Brightfield microscopy, 40× oil immersion · bone marrow smear.
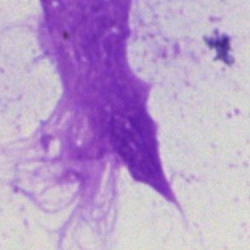Q: What is shown here?
A: Artefact.